Peripheral blood film · cropped around one cell — 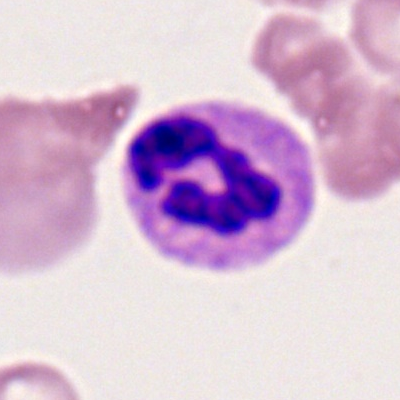 The classification is neutrophil (segmented).